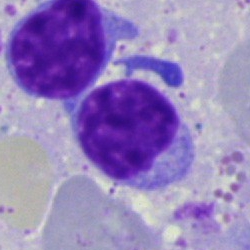

Classification = lymphocyte.